Bone marrow smear: 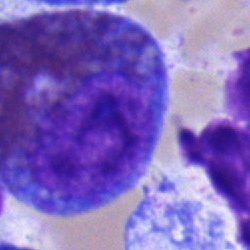
Cell: eosinophilic granulocyte.